Bone marrow smear · May-Grünwald-Giemsa/Pappenheim stain:
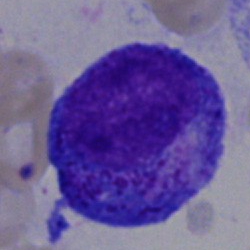

Showing a progranulocyte.